Bone marrow aspirate smear: 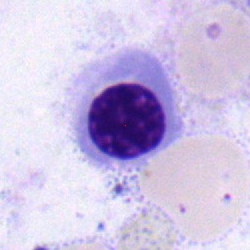
Specimen: bone marrow smear.
Morphological class: nucleated red blood cell.
Lineage: erythroid.